Bone marrow aspirate smear; 250 by 250 pixels; MGG-stained: 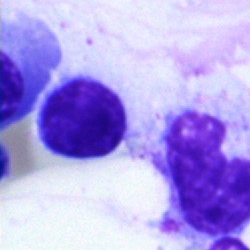 Morphology consistent with a lymphocyte.